100× oil immersion; Romanowsky-type stain; peripheral blood smear.
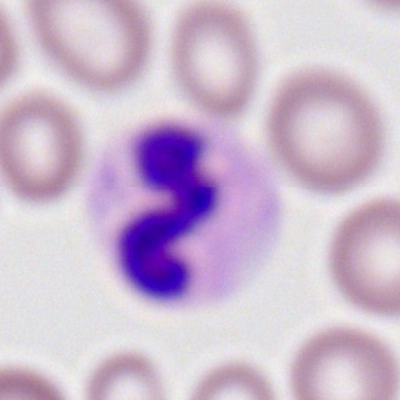Cell: neutrophil (segmented).